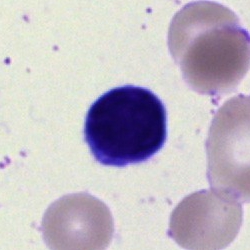Q: What is the morphological classification of this cell?
A: This is a lymphocyte.